Bone marrow smear — 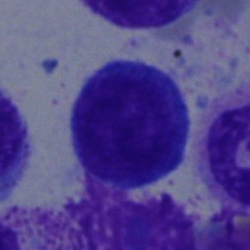

Cell type = lymphocyte.